Bone marrow aspirate smear; 250 by 250 pixels
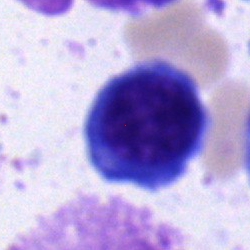 Normoblast.